Bone marrow aspirate smear. Pappenheim-stained: 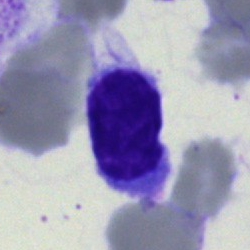
Morphology consistent with a lymphocyte.